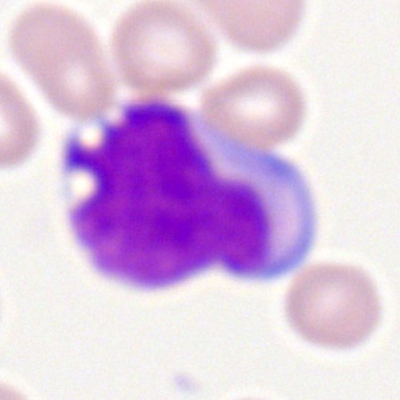

Specimen: peripheral blood film.
Morphological class: myeloblast.
Lineage: myeloid.